Bone marrow aspirate smear
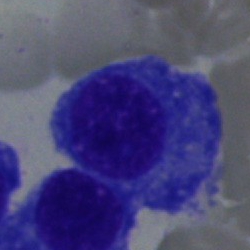 {"cell_type": "plasmacyte"}